Bone marrow smear: 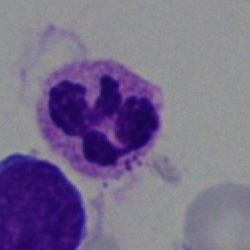
Classification: segmented neutrophil.